40× objective, oil immersion. Bone marrow smear — 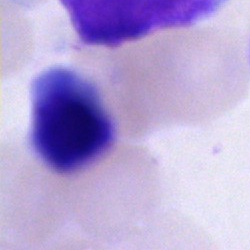Cell — unidentifiable cell.